Bone marrow aspirate smear:
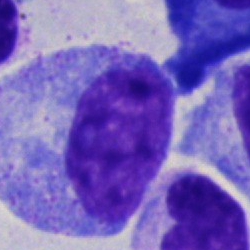 Q: Which cell type is shown here?
A: This is a promyelocyte.